Peripheral blood smear: 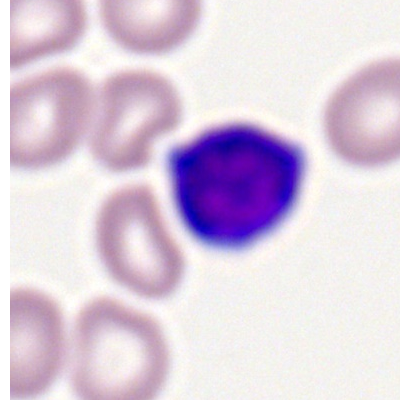
{"cell_type": "typical lymphocyte"}